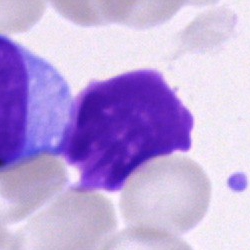

The cell shown is an artifact.